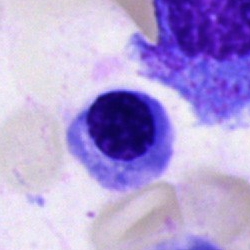
Cell: erythroblast.